Bone marrow aspirate smear
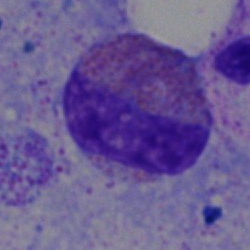 Showing an eosinophilic granulocyte.